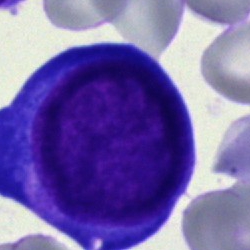Morphology consistent with a pronormoblast.